Peripheral blood film
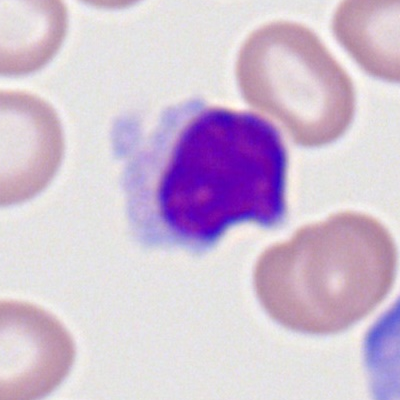
Specimen: peripheral blood smear.
Classification: lymphocyte.
Lineage: lymphoid.